250×250; bone marrow aspirate smear.
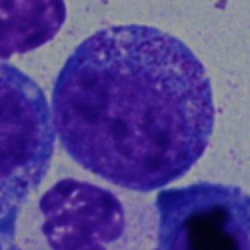

A progranulocyte.